Bone marrow aspirate smear · image size 250×250: 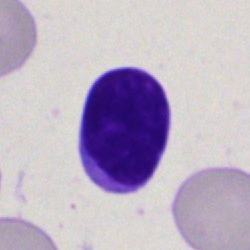Morphology consistent with a lymphocyte.